Bone marrow aspirate smear · 40× oil immersion — 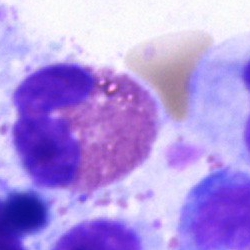 Impression → eosinophil.